Peripheral blood smear:
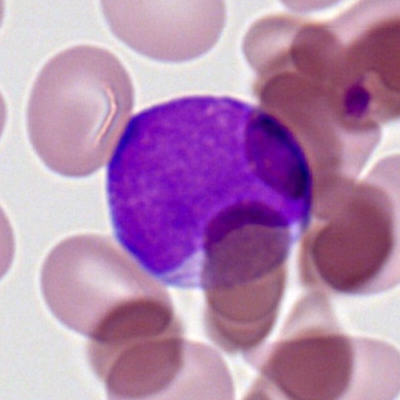 Q: Identify the cell.
A: A myeloid blast.